Single-cell crop · bone marrow smear: 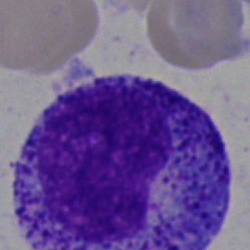 Morphology — promyelocyte.